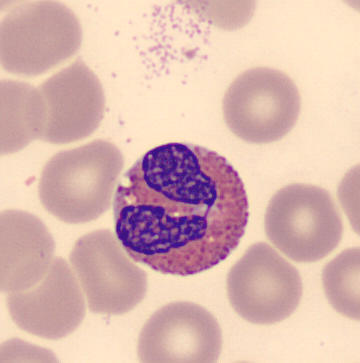 Acquisition: Single-cell crop · peripheral blood film. Eosinophil.